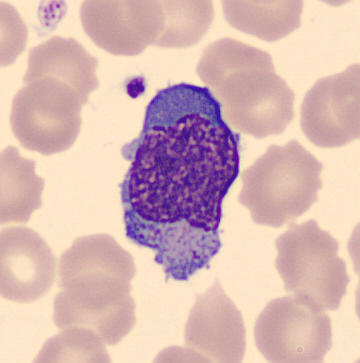 Specimen: peripheral blood film.
Cell: monocyte.